Bone marrow smear; single-cell crop:
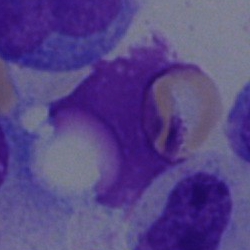{"cell_type": "artefact"}